Bone marrow aspirate smear.
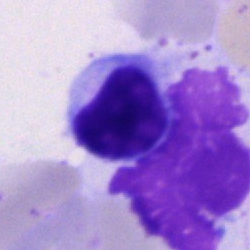Specimen: bone marrow aspirate smear.
Cell: artifact.